Bone marrow aspirate smear
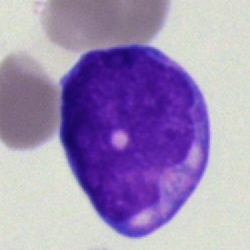 {"cell_type": "blast"}